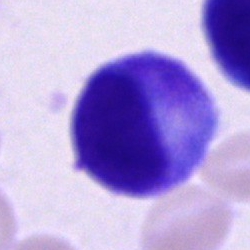
Cell type = progranulocyte.